Bone marrow aspirate smear: 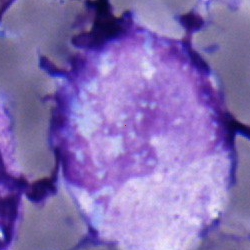 Morphological class — myelocyte.